Bone marrow smear; MGG-stained — 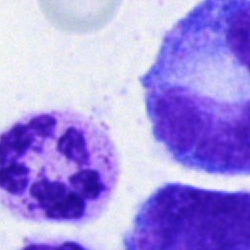This is a neutrophil (segmented).